Field centered on one cell; bone marrow smear:
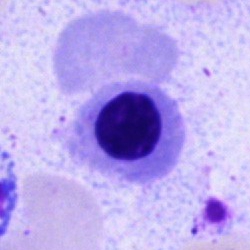 A nucleated red cell.